Bone marrow smear · 250 by 250 pixels.
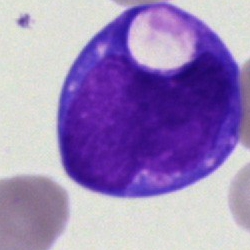

{"cell_type": "blast"}